Bone marrow aspirate smear: 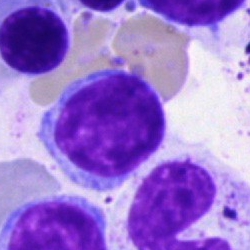
Classification — lymphocyte.